Bone marrow smear · field centered on one cell · May-Grünwald-Giemsa stain
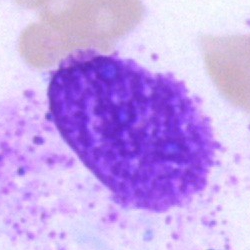 Cell type — artefact.